Bone marrow aspirate smear: 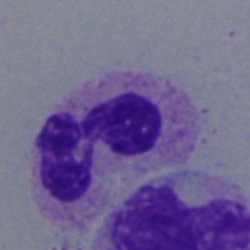{"cell_type": "neutrophil (segmented)", "lineage": "myeloid"}